Bone marrow aspirate smear:
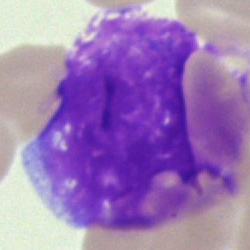

Specimen: bone marrow aspirate smear.
Cell type: artefact.